Bone marrow aspirate smear: 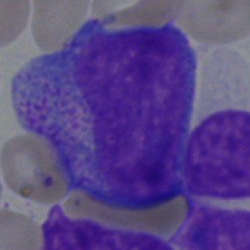 Specimen: bone marrow smear.
Classification: progranulocyte.